Peripheral blood film; 360×363:
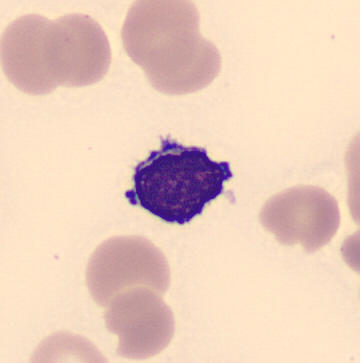
The cell is lymphocyte.